MGG-stained. Bone marrow smear. 40× oil immersion — 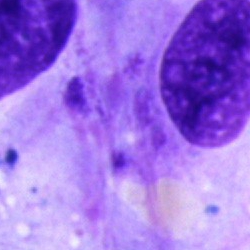Cell type: artifact.